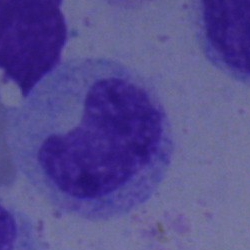 Morphology → band-form neutrophil.